Bone marrow smear.
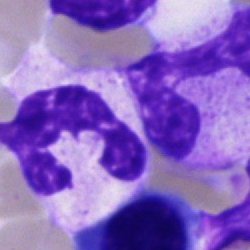

Morphology → polymorphonuclear neutrophil.